Bone marrow smear.
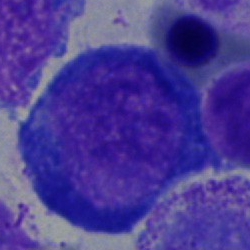

Specimen: bone marrow smear.
Cell: pronormoblast.
Lineage: erythroid.